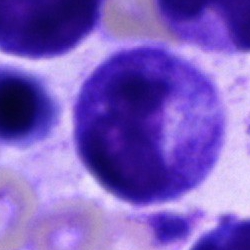Classification: progranulocyte.